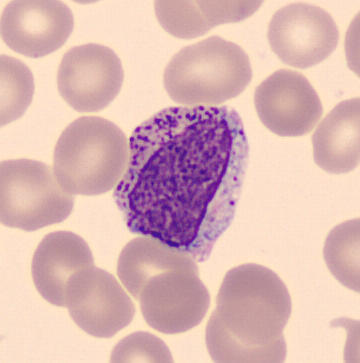
Cell — myelocyte. 360 by 363 pixels; peripheral blood film.